Single-cell crop; 100× objective, oil immersion; peripheral blood smear
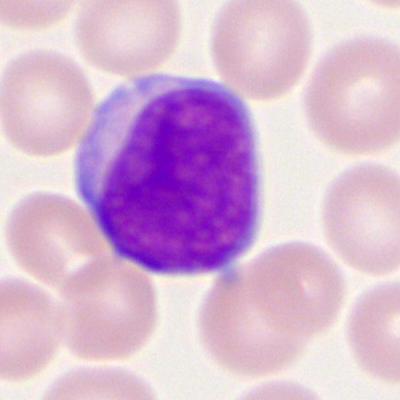 Q: What type of cell is this?
A: It is a myeloblast.